Peripheral blood film.
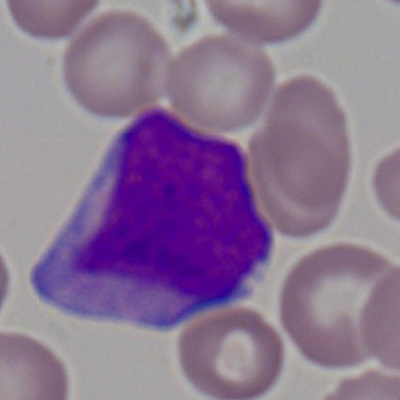Specimen: peripheral blood film.
Morphological class: myeloblast.